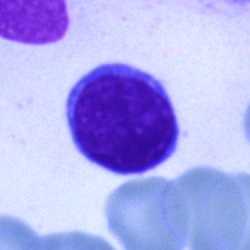 Morphology consistent with a lymphocyte.